Image size 250×250. May-Grünwald-Giemsa stain. Bone marrow aspirate smear
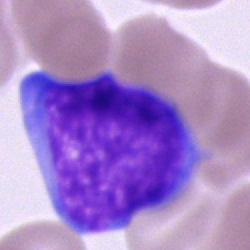

Specimen: bone marrow smear.
Cell type: blast.